Cell of interest centered in the field · 40× objective, oil immersion · bone marrow aspirate smear:
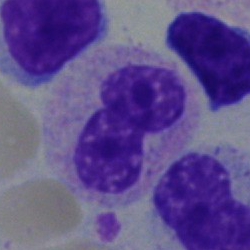

Q: What is the morphological classification of this cell?
A: Band neutrophil.